Bone marrow aspirate smear; 250×250 px:
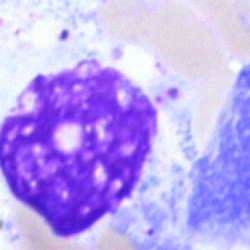

Classification — artefact.